250×250. Bone marrow aspirate smear — 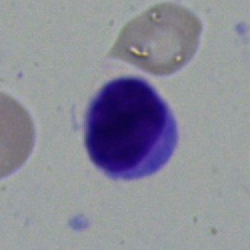
Specimen: bone marrow smear.
Classification: lymphocyte.
Lineage: lymphoid.